Bone marrow smear · 250×250.
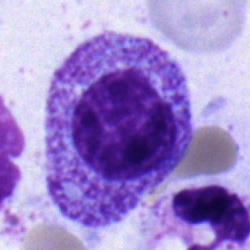 Specimen: bone marrow smear.
Cell: myelocyte.
Lineage: myeloid.